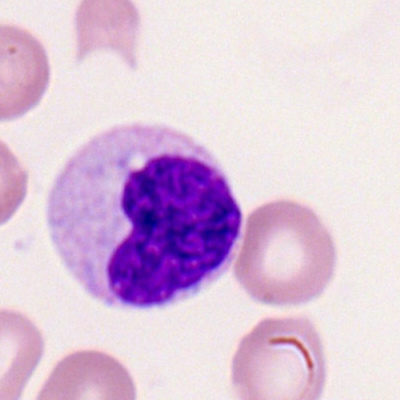 The cell shown is a band-form neutrophil.